Bone marrow aspirate smear
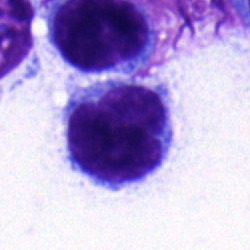

The cell is lymphocyte.